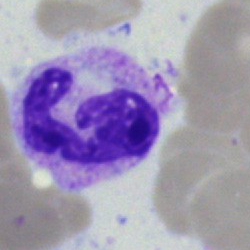
This is a polymorphonuclear neutrophil.